Bone marrow smear; brightfield, 40× oil-immersion objective.
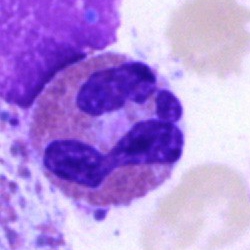 Q: What is shown here?
A: This is an eosinophil.